Pappenheim-stained · bone marrow aspirate smear — 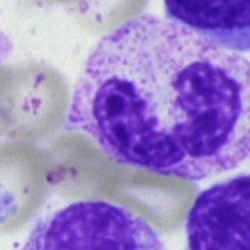

Q: What is shown here?
A: It is a neutrophil (segmented).